40× oil immersion · field centered on one cell · bone marrow aspirate smear: 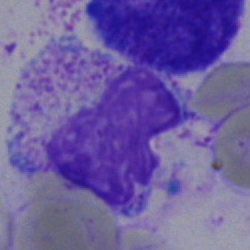 Artefact.